Bone marrow smear
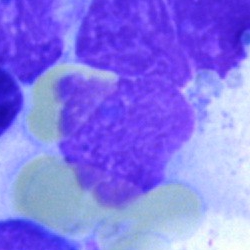 Specimen: bone marrow smear.
Morphological class: artefact.